Image size 250×250. Bone marrow aspirate smear.
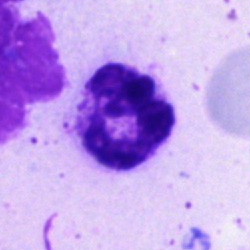 Q: What cell is this?
A: Neutrophil (segmented).